Bone marrow aspirate smear.
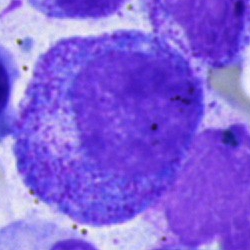
The morphological class is progranulocyte.